Bone marrow aspirate smear. May-Grünwald-Giemsa stain. Brightfield, 40× oil-immersion objective — 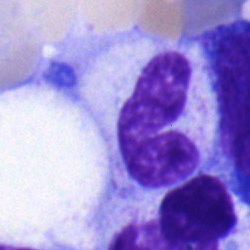Q: What is shown here?
A: It is a band-form neutrophil.